Bone marrow smear.
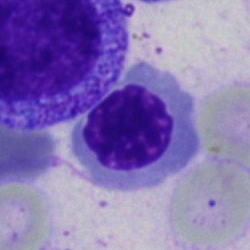The cell is nucleated red blood cell.